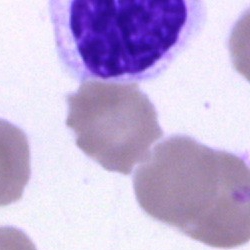 Morphology — artefact.